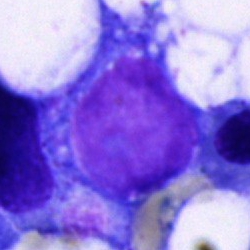
Single-cell crop from a bone marrow smear: blast cell.